Peripheral blood smear: 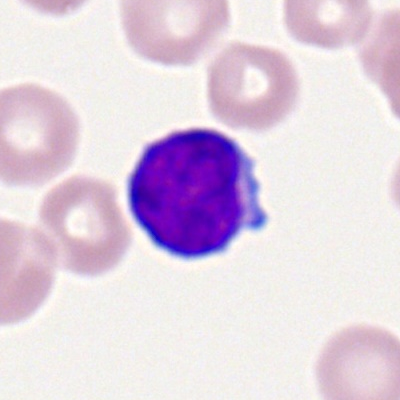
Specimen: peripheral blood smear.
Cell type: typical lymphocyte.